Bone marrow aspirate smear
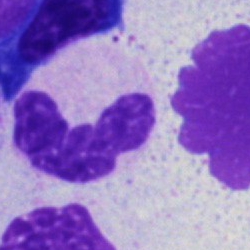 The cell shown is a neutrophil (segmented).